Bone marrow smear · field centered on one cell.
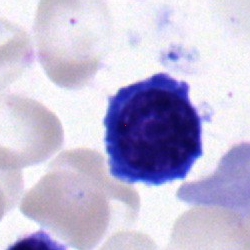 Q: What type of cell is this?
A: This is a lymphocyte.